Bone marrow smear · cropped around one cell.
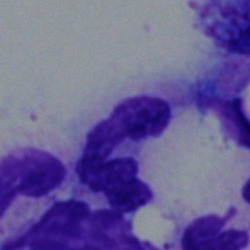

Morphology consistent with a segmented neutrophil.